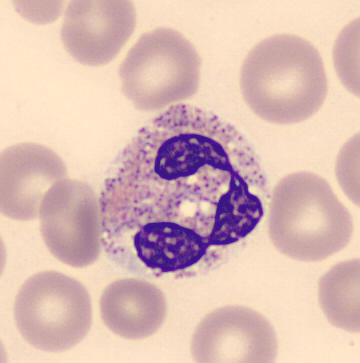 {"cell_type": "neutrophil (segmented)", "lineage": "myeloid"}

Preparation: Peripheral blood film.